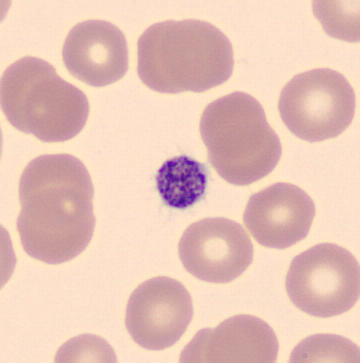Image: Imaged on a CellaVision DM96 analyser · peripheral blood smear · 360×363 px.

Classification = thrombocyte.